Bone marrow smear · brightfield, 40× oil-immersion objective · 250 by 250 pixels
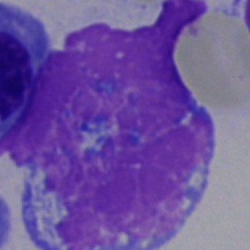 Q: What is shown here?
A: Artifact.